Brightfield microscopy, 40× oil immersion. MGG-stained. Bone marrow smear.
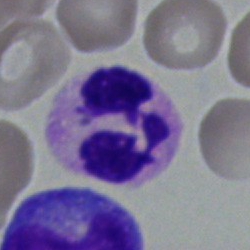Cell: polymorphonuclear neutrophil.